Brightfield microscopy, 40× oil immersion; bone marrow aspirate smear; image size 250×250: 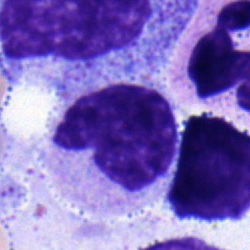Q: What is shown here?
A: This is a band-form neutrophil.